Bone marrow smear · cropped around one cell · Pappenheim-stained: 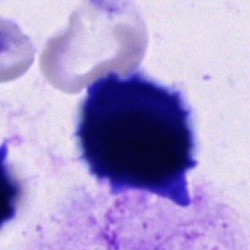This is an unidentifiable cell.